Bone marrow aspirate smear. 250×250 px — 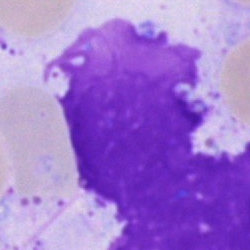
Cell type = artefact.